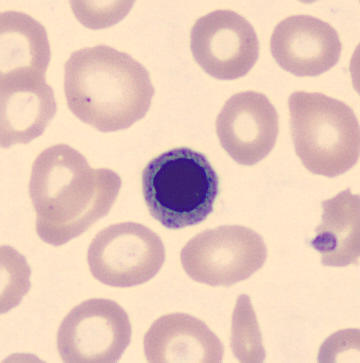
Peripheral blood smear. The classification is normoblast.